Cell of interest centered in the field. Bone marrow aspirate smear:
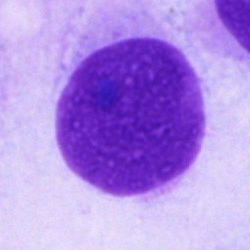Morphology — artifact.